Bone marrow aspirate smear; Pappenheim-stained — 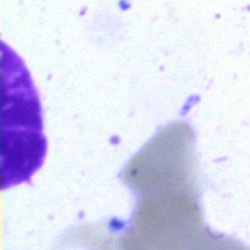
Impression — artifact.